Bone marrow aspirate smear. Cropped around one cell: 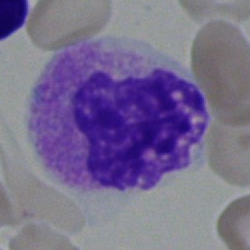

A segmented neutrophil.